Field centered on one cell · brightfield, 40× oil-immersion objective · bone marrow aspirate smear:
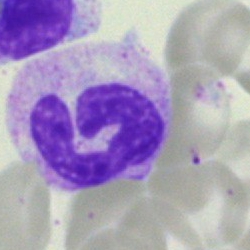

Morphology consistent with a neutrophil (segmented).